40× objective, oil immersion. Bone marrow aspirate smear
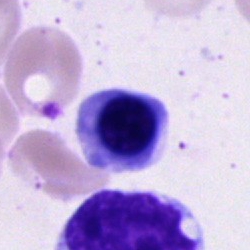 The cell is nucleated red blood cell.